Bone marrow smear · cropped around one cell — 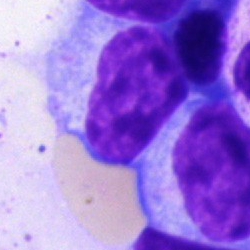

Showing a lymphocyte.